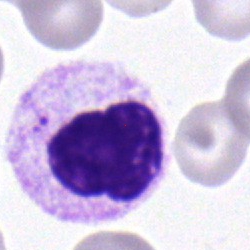 Q: What is the morphological classification of this cell?
A: A segmented neutrophil.